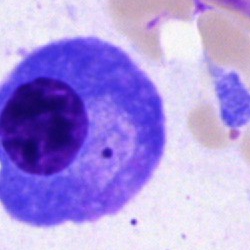 Impression — plasmacyte.